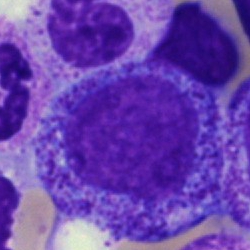

Morphological class — progranulocyte.